Bone marrow aspirate smear
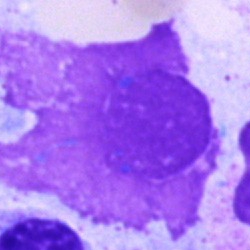

Artefact.